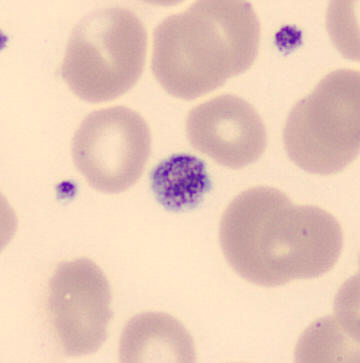
The cell type is platelet.